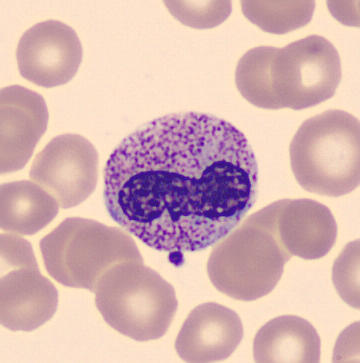
Q: What is the morphological classification of this cell?
A: This is a neutrophil (band).